Bone marrow smear
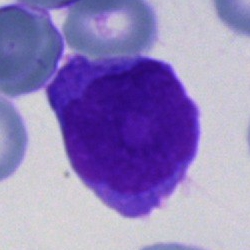

This is a blast cell.